Bone marrow aspirate smear:
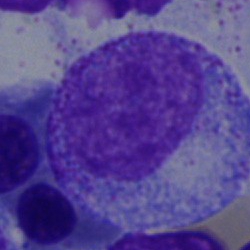
Classification — progranulocyte.